CellaVision DM96 · peripheral blood film.
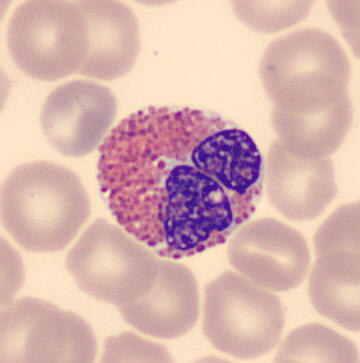

Cell = eosinophilic granulocyte.